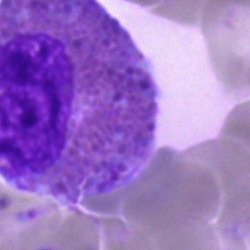

Morphological class — eosinophil.